Bone marrow smear
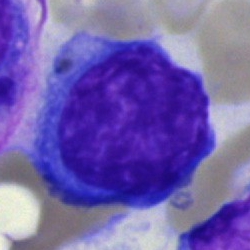

A blast.